Cropped around one cell · bone marrow smear · May-Grünwald-Giemsa/Pappenheim stain
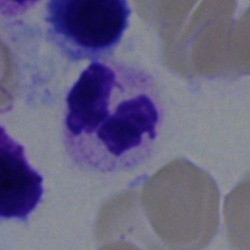This is a polymorphonuclear neutrophil.